40× objective, oil immersion; bone marrow aspirate smear; single-cell crop
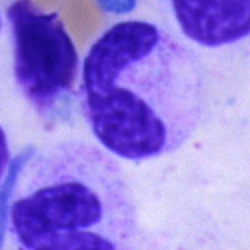

Morphological class: band neutrophil.